Bone marrow aspirate smear: 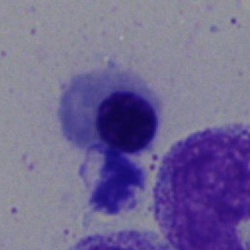
Q: What type of cell is this?
A: It is a nucleated red blood cell.